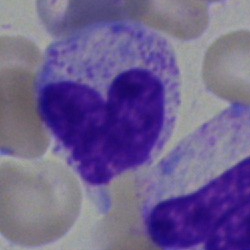 Specimen: bone marrow aspirate smear.
Cell type: neutrophil (band).
Lineage: myeloid.